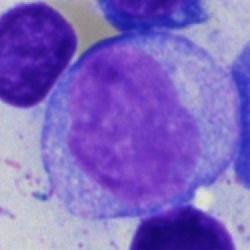 The morphological class is blast.